Bone marrow aspirate smear: 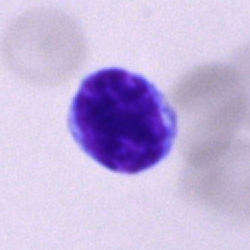 Morphology → lymphocyte.